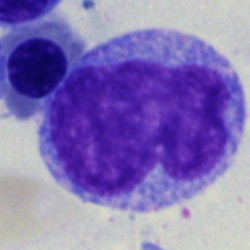 Q: What is the morphological classification of this cell?
A: This is a monocyte.